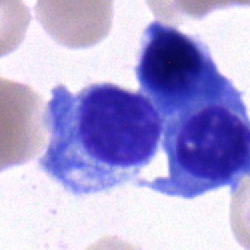 Bone marrow aspirate smear, cell at the center — nucleated red cell.